Peripheral blood smear: 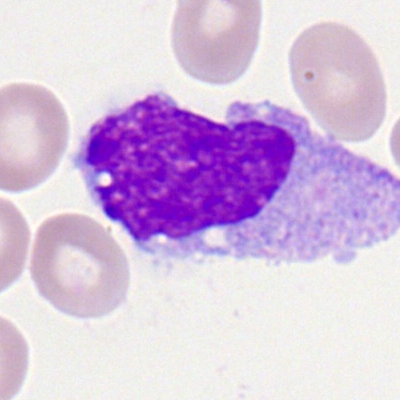

Cell at the center identified as a monocyte.